Bone marrow smear: 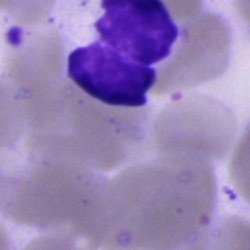
{"cell_type": "artifact"}